Cropped around one cell; bone marrow aspirate smear — 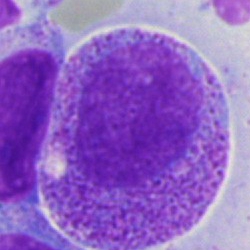Q: What cell is this?
A: Myelocyte.